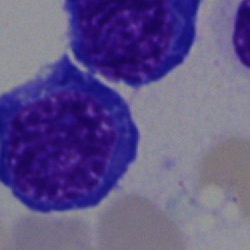
Showing a normoblast.